Bone marrow aspirate smear
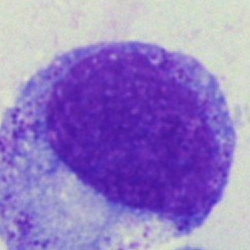 Specimen: bone marrow aspirate smear.
Morphological class: progranulocyte.
Lineage: myeloid.